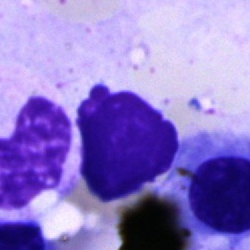 Cell at the center identified as an artifact.